250 by 250 pixels. Bone marrow aspirate smear
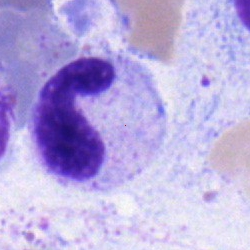
The cell shown is a band-form neutrophil.